Peripheral blood film: 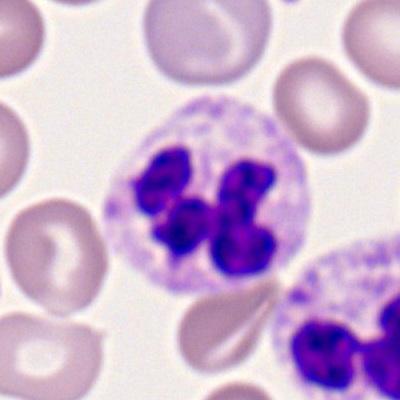

The cell shown is a neutrophil (segmented).